Bone marrow aspirate smear. 40× oil immersion. Pappenheim-stained — 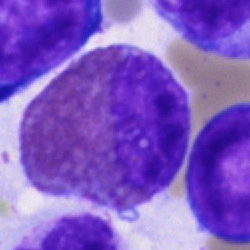
Morphological class — eosinophil.